Peripheral blood film.
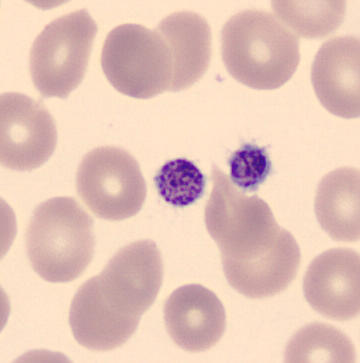Showing a platelet (thrombocyte).